Field centered on one cell. Bone marrow smear.
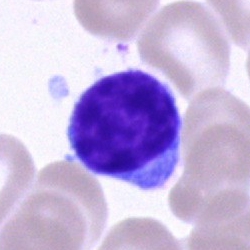

{"cell_type": "lymphocyte", "lineage": "lymphoid"}